Bone marrow smear: 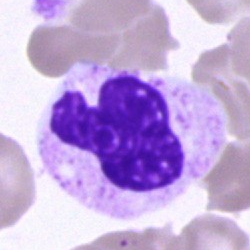Showing a segmented neutrophil.